Bone marrow aspirate smear: 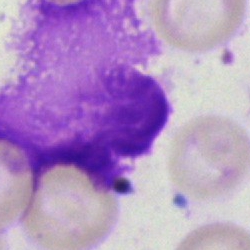

Morphology — artifact.